Bone marrow aspirate smear; 250×250; May-Grünwald-Giemsa/Pappenheim stain — 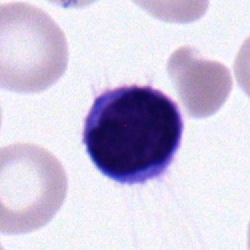 Q: What is the morphological classification of this cell?
A: A lymphocyte.